Bone marrow aspirate smear.
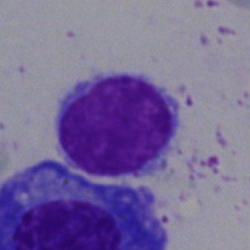Q: What cell is this?
A: This is a lymphocyte.